Peripheral blood smear
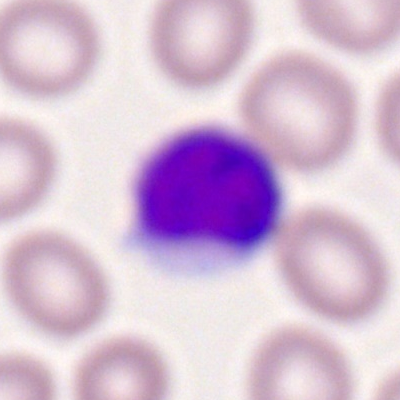
Q: Which cell type is shown here?
A: It is a typical lymphocyte.